Bone marrow smear:
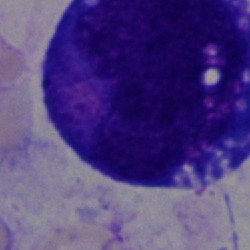 Morphology consistent with a blast.